Peripheral blood smear.
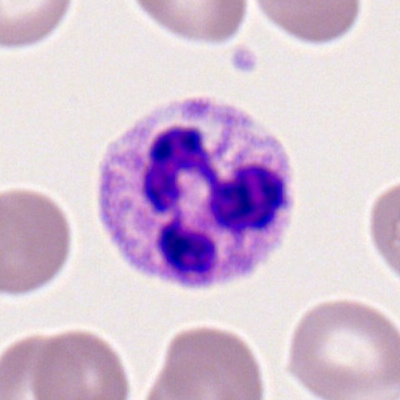

Specimen: peripheral blood smear.
Classification: neutrophil (segmented).
Lineage: myeloid.